Bone marrow smear
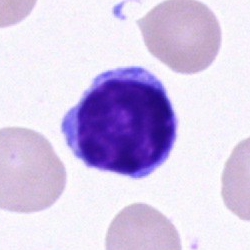Cell at the center identified as a lymphocyte.